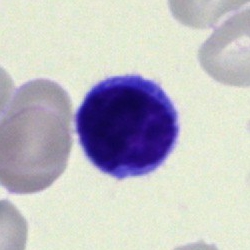
The cell type is lymphocyte.